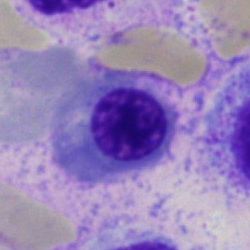Morphology consistent with a normoblast.